MGG-stained; brightfield, 40× oil-immersion objective; bone marrow aspirate smear: 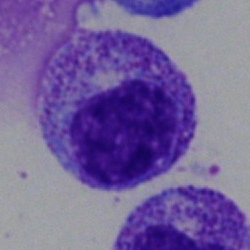The classification is myelocyte.